Bone marrow aspirate smear:
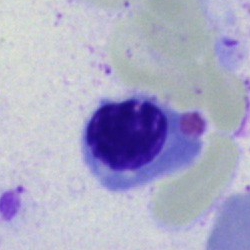
Cell type: normoblast.